Pappenheim-stained · bone marrow aspirate smear: 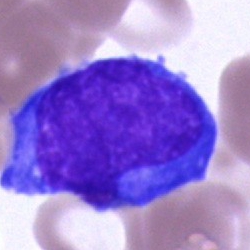 Specimen: bone marrow aspirate smear.
Cell: blast.